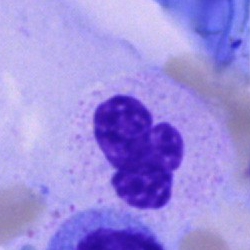 Single-cell crop from a bone marrow smear: neutrophil (segmented).